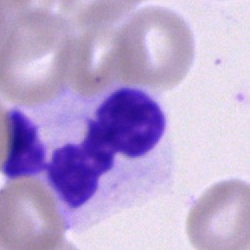Q: What type of cell is this?
A: It is a neutrophil (segmented).